Pappenheim-stained. Bone marrow smear
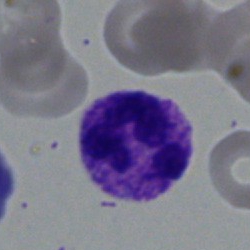

Morphology consistent with a neutrophil (segmented).